May-Grünwald-Giemsa stain; bone marrow smear; brightfield, 40× oil-immersion objective: 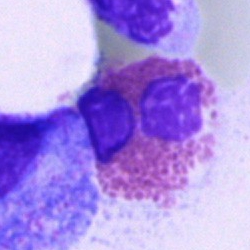Showing an eosinophilic granulocyte.